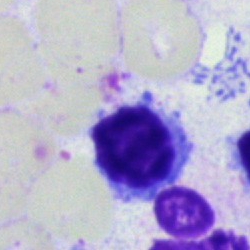
Specimen: bone marrow smear.
Cell: erythroblast.
Lineage: erythroid.